Brightfield, 40× oil-immersion objective · bone marrow aspirate smear
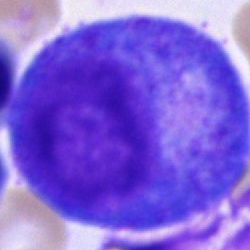 Cell at the center identified as a promyelocyte.